Bone marrow smear:
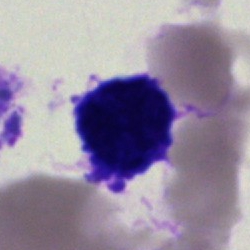Morphology consistent with an artefact.